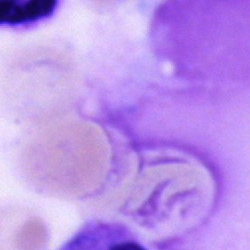
Cell: artefact.